Peripheral blood film — 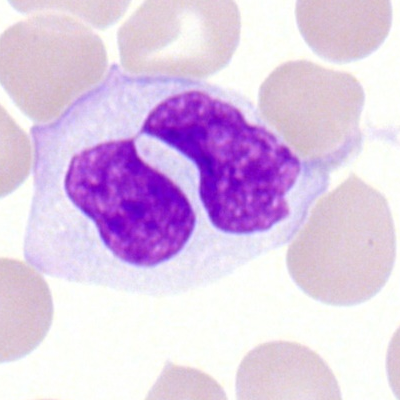 This is a monocyte.